Peripheral blood film:
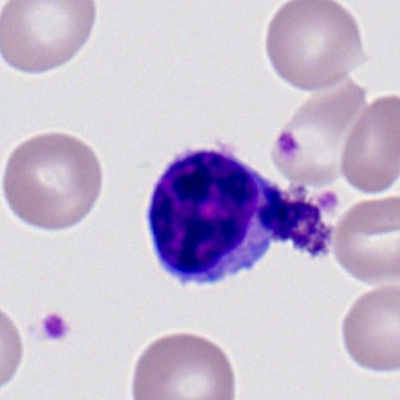

The cell shown is a typical lymphocyte.